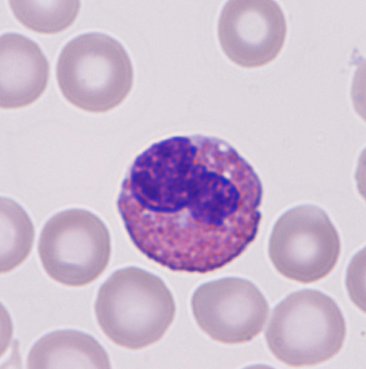
Cell at the center identified as an eosinophil.